Bone marrow aspirate smear: 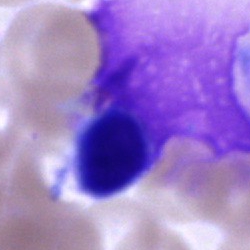 Cell = unidentifiable cell.